Bone marrow aspirate smear; single-cell crop:
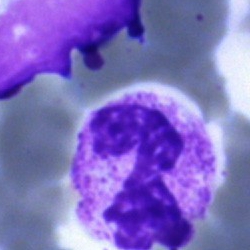
{"cell_type": "polymorphonuclear neutrophil"}